Single-cell crop. Peripheral blood smear.
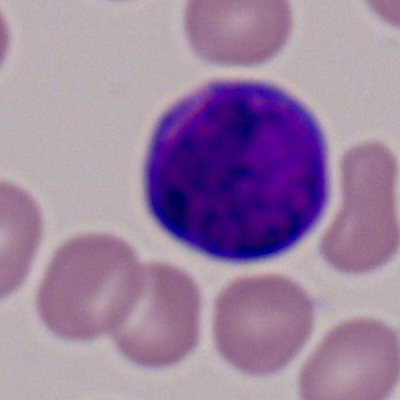

The cell shown is a myeloid blast.